Field centered on one cell. Bone marrow smear
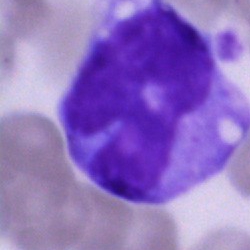 The cell shown is a monocyte.